Bone marrow aspirate smear: 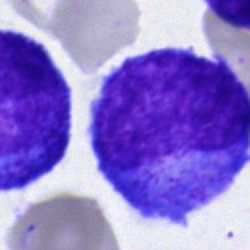
Cell = promyelocyte.